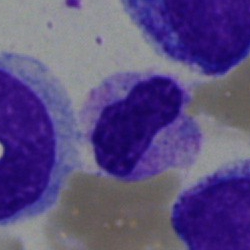

Cell type: neutrophil (band).